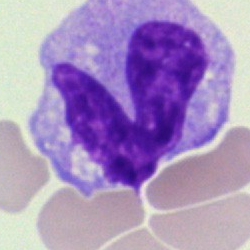Morphological class = monocyte.